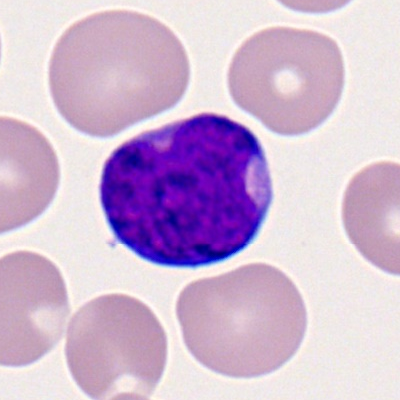

Classification = myeloid blast.